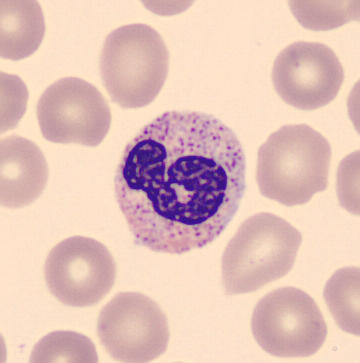Morphological class = stab cell. Preparation: MGG stain; peripheral blood film.